Pappenheim-stained. Bone marrow smear. Image size 250×250
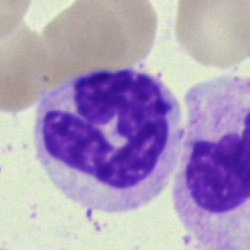 Specimen: bone marrow aspirate smear.
Classification: polymorphonuclear neutrophil.
Lineage: myeloid.